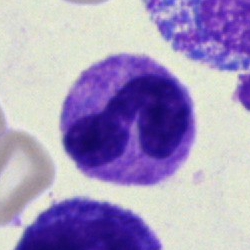Q: What is shown here?
A: Segmented neutrophil.